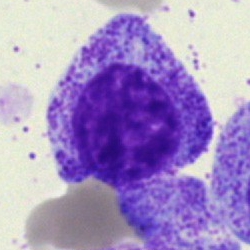
A myelocyte.